Bone marrow smear:
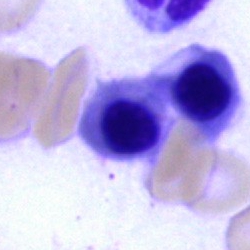 The cell shown is a normoblast.